Bone marrow smear:
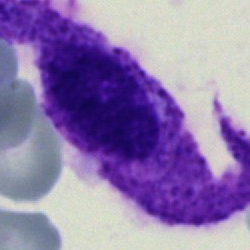
An other cell.